Bone marrow smear. May-Grünwald-Giemsa stain. Image size 250×250 — 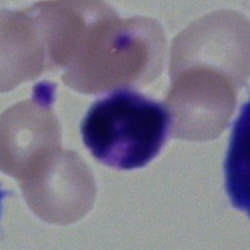
Specimen: bone marrow aspirate smear.
Morphological class: neutrophil (segmented).
Lineage: myeloid.